Bone marrow aspirate smear — 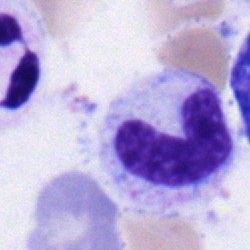 Q: Identify the cell.
A: This is a neutrophil (band).